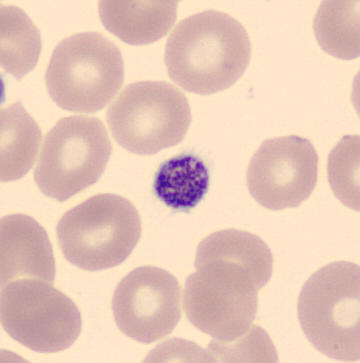 Q: What is shown here?
A: This is a thrombocyte.

Imaged on a CellaVision DM96 analyser · MGG-stained · peripheral blood film.